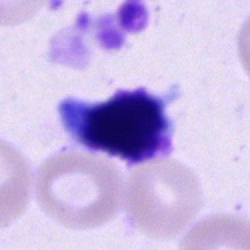

Morphological class = artifact.